Bone marrow smear. Cell of interest centered in the field — 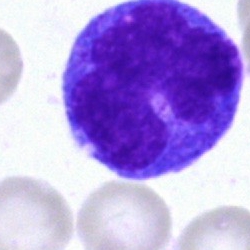
A monocyte.